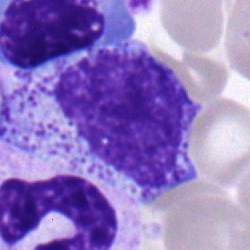 Showing a myelocyte.